250 by 250 pixels; bone marrow smear; cell of interest centered in the field
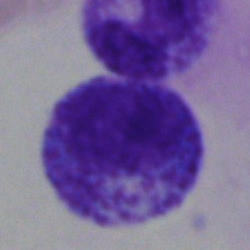The morphological class is progranulocyte.